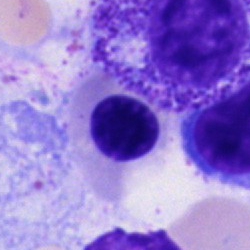
Bone marrow smear showing a nucleated red blood cell.